Bone marrow smear: 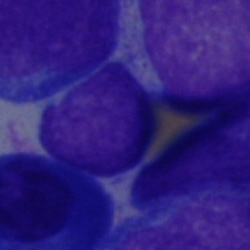

{"cell_type": "blast"}